Bone marrow smear: 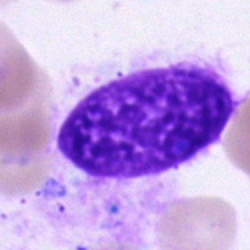{"cell_type": "artifact"}